Bone marrow smear
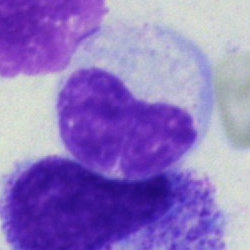

Showing a neutrophil (band).